Peripheral blood smear — 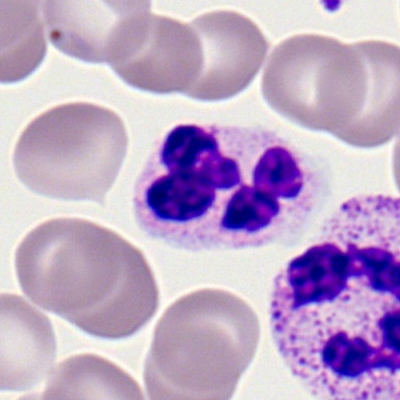Morphological class = neutrophil (segmented).